Bone marrow aspirate smear:
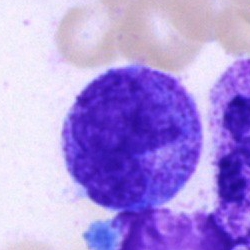Morphological class — promyelocyte.